Bone marrow smear · May-Grünwald-Giemsa stain
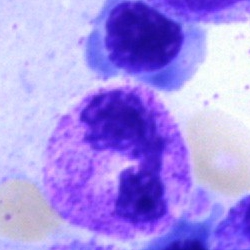

This is a neutrophil (segmented).